Bone marrow smear
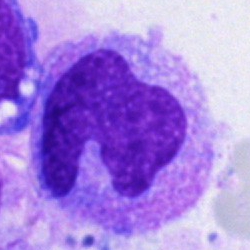
Specimen: bone marrow smear.
Morphological class: monocyte.